Bone marrow smear: 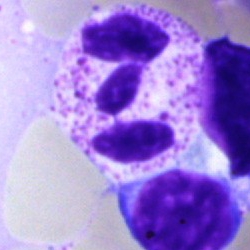
Q: What is the morphological classification of this cell?
A: A segmented neutrophil.